Bone marrow aspirate smear
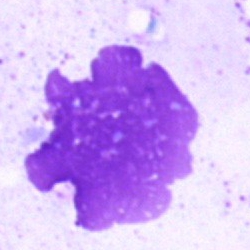Classification = artifact.